Bone marrow smear — 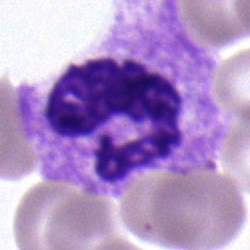Q: What cell is this?
A: It is a segmented neutrophil.